Bone marrow aspirate smear — 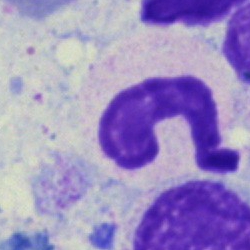 Impression — band neutrophil.